Bone marrow aspirate smear: 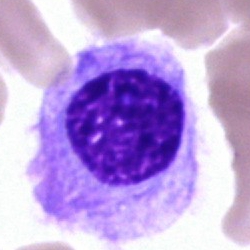

Classification — hairy cell.